Bone marrow smear — 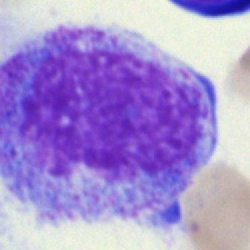 Specimen: bone marrow smear.
Morphological class: progranulocyte.
Lineage: myeloid.